Bone marrow aspirate smear: 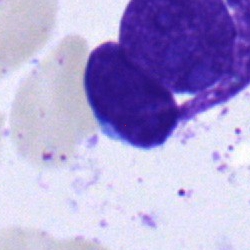 Cell type — lymphocyte.